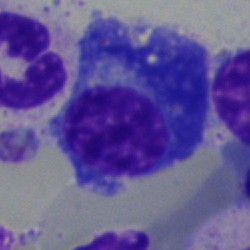Morphology — plasmacyte.